Bone marrow smear. May-Grünwald-Giemsa/Pappenheim stain. 250 by 250 pixels.
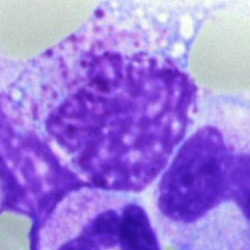Cell — artifact.